Bone marrow aspirate smear: 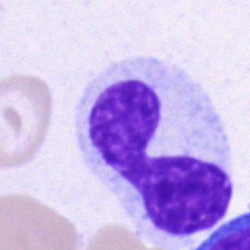 Morphology — neutrophil (band).